Bone marrow smear.
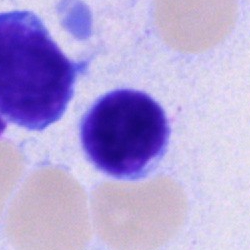 Cell = lymphocyte.